May-Grünwald-Giemsa stain · bone marrow aspirate smear.
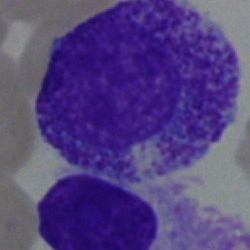
Showing a myelocyte.